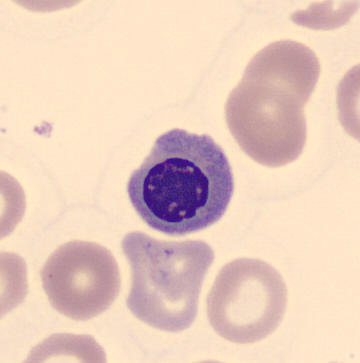

Identified as an erythroblast.